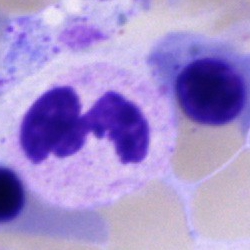

Polymorphonuclear neutrophil.